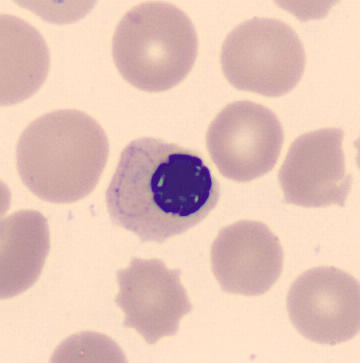

Cell = nucleated red cell. Peripheral blood smear.